Field centered on one cell · bone marrow aspirate smear.
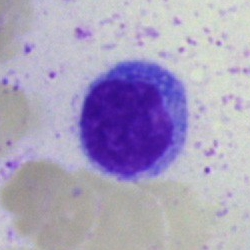
Q: What is the morphological classification of this cell?
A: This is a lymphocyte.